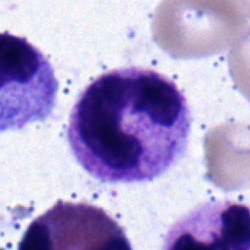

Cell type: segmented neutrophil.